Bone marrow smear · brightfield, 40× oil-immersion objective:
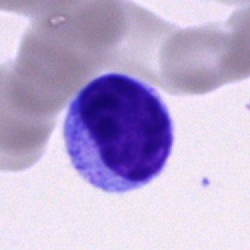
Cell = lymphocyte.